Cropped around one cell; bone marrow smear; 40× objective, oil immersion:
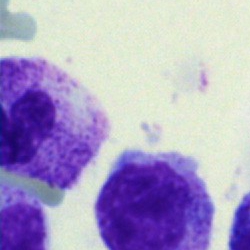
Cell at the center identified as a myelocyte.